Bone marrow aspirate smear
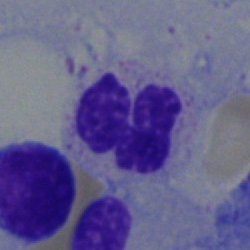The cell shown is a polymorphonuclear neutrophil.